Bone marrow aspirate smear
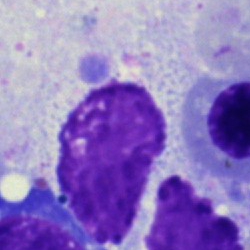 Q: What is shown here?
A: This is an artefact.